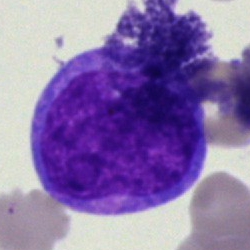Impression — blast cell.